Peripheral blood film.
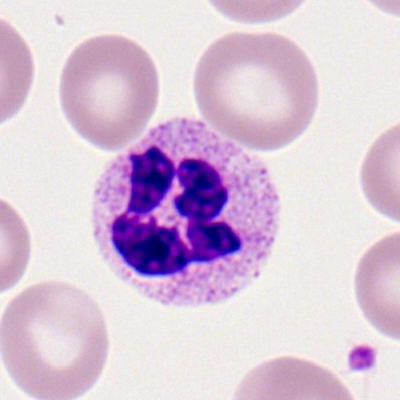
The classification is polymorphonuclear neutrophil.